Bone marrow aspirate smear
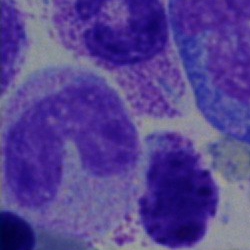 Cell: metamyelocyte.